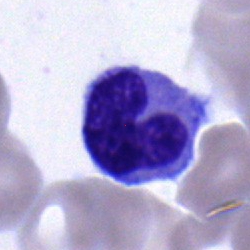
The cell is monocyte.